Single-cell crop; bone marrow aspirate smear.
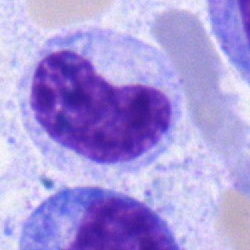 Q: Which cell type is shown here?
A: Metamyelocyte.